Bone marrow aspirate smear — 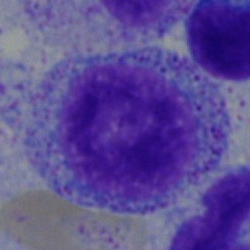 Impression — myelocyte.